Bone marrow smear
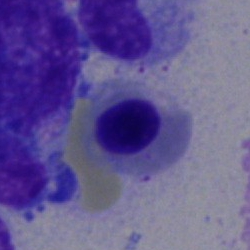 Morphological class: nucleated red cell.